Brightfield, 40× oil-immersion objective. Bone marrow aspirate smear
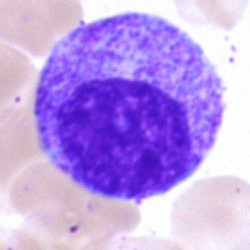

Q: What is the morphological classification of this cell?
A: This is a myelocyte.